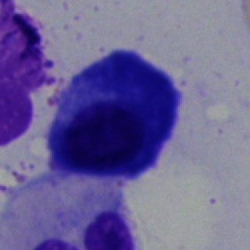
Specimen: bone marrow smear.
Morphological class: plasma cell.
Lineage: lymphoid.